Romanowsky-stained · field centered on one cell · peripheral blood smear: 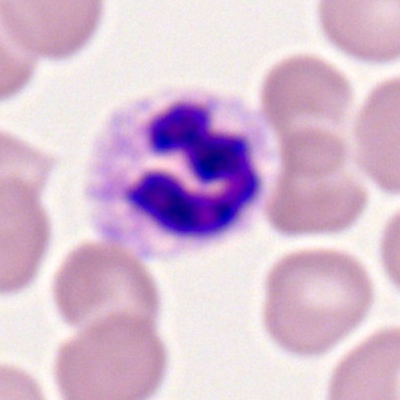

The classification is segmented neutrophil.